May-Grünwald-Giemsa stain. 250 by 250 pixels. Bone marrow aspirate smear.
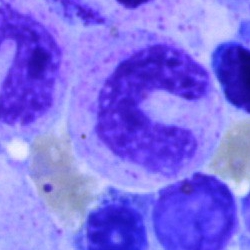

Cell type: band-form neutrophil.